Bone marrow aspirate smear · cell of interest centered in the field: 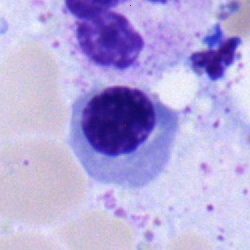 This is a nucleated red cell.